250×250; May-Grünwald-Giemsa/Pappenheim stain; bone marrow smear
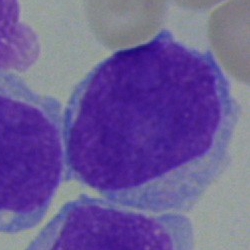Specimen: bone marrow smear.
Morphological class: blast.